May-Grünwald-Giemsa stain. Bone marrow aspirate smear. 40× objective, oil immersion.
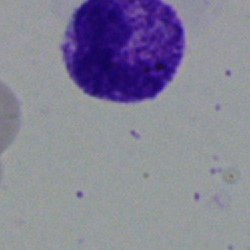{"cell_type": "neutrophil (segmented)"}